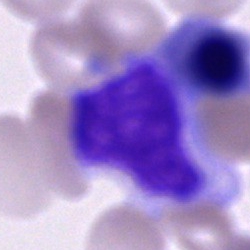
Bone marrow smear showing an unidentifiable cell.